Cell of interest centered in the field · bone marrow aspirate smear · MGG-stained — 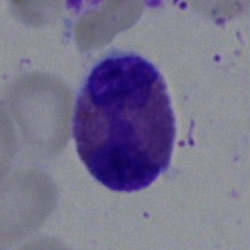
Q: What is the morphological classification of this cell?
A: Eosinophil.